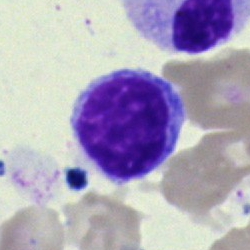

A lymphocyte on a bone marrow smear.